250×250; May-Grünwald-Giemsa/Pappenheim stain; bone marrow smear: 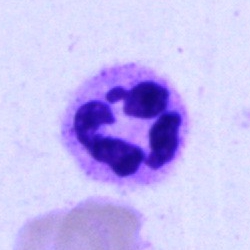 Morphological class: polymorphonuclear neutrophil.